Bone marrow aspirate smear.
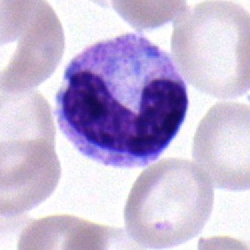

Specimen: bone marrow smear.
Morphological class: neutrophil (band).
Lineage: myeloid.